Bone marrow aspirate smear · 40× objective, oil immersion: 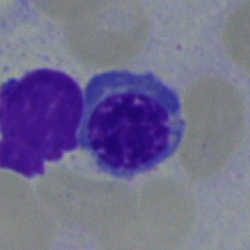

Classification — normoblast.